Bone marrow aspirate smear.
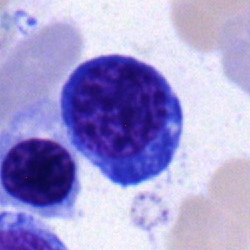
Q: What cell is this?
A: Nucleated red cell.